Bone marrow aspirate smear: 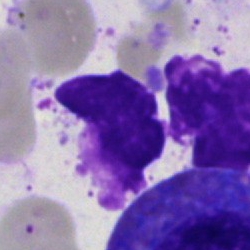

Artefact.